Bone marrow smear. Cell of interest centered in the field.
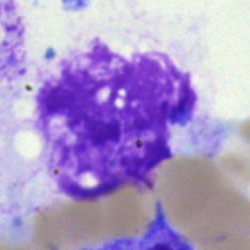Impression — artefact.